Brightfield microscopy, 40× oil immersion · bone marrow aspirate smear · May-Grünwald-Giemsa stain.
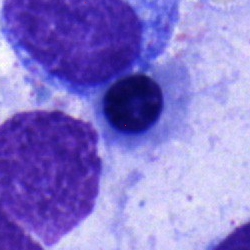

The cell shown is an erythroblast.